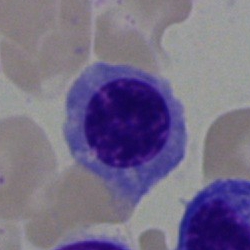Q: What cell is this?
A: Normoblast.